Peripheral blood smear.
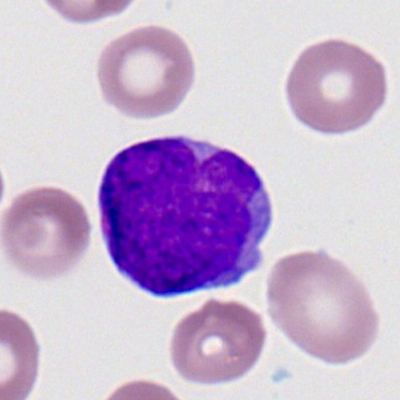

Cell — myeloblast.